Bone marrow aspirate smear
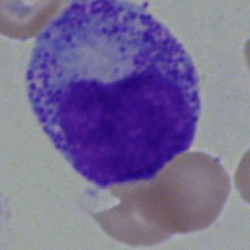

Morphology consistent with a myelocyte.